Bone marrow aspirate smear: 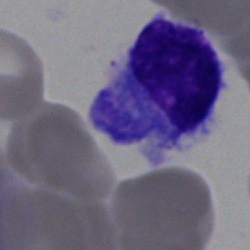 Cell at the center identified as a lymphocyte.